Bone marrow aspirate smear: 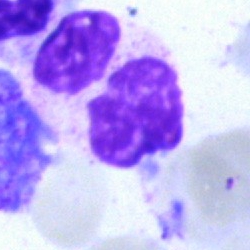Cell type: artefact.